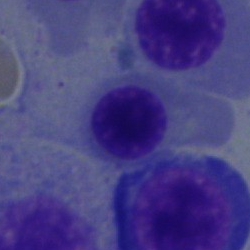
{"cell_type": "nucleated red cell"}